400×400 · peripheral blood smear · 100× objective, oil immersion:
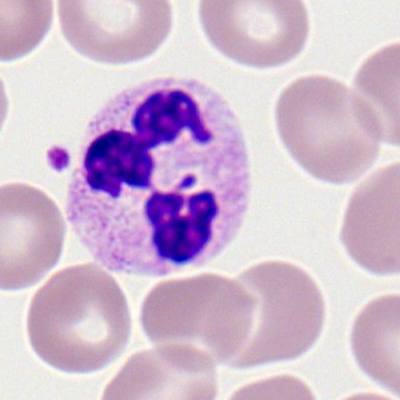Cell — polymorphonuclear neutrophil.